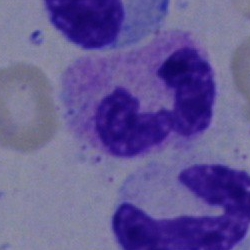
Polymorphonuclear neutrophil.